Bone marrow aspirate smear. Brightfield microscopy, 40× oil immersion: 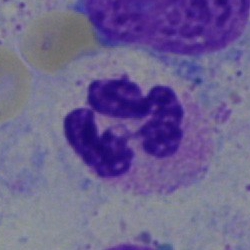 The cell shown is a neutrophil (segmented).